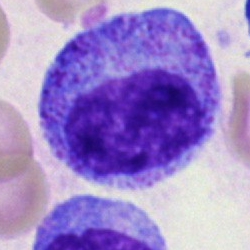Cell — progranulocyte.